Peripheral blood smear
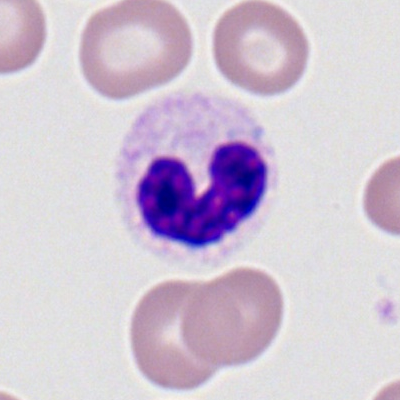

Impression — band-form neutrophil.